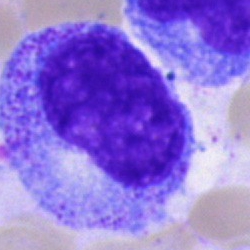

Specimen: bone marrow smear.
Cell: promyelocyte.